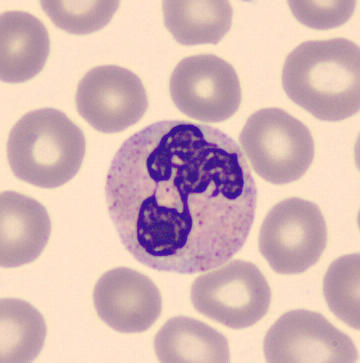

Cell: segmented neutrophil.

Image: Peripheral blood smear.